Brightfield, 40× oil-immersion objective. Bone marrow smear:
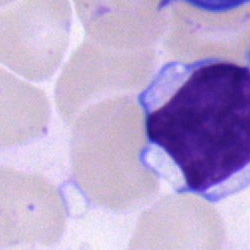Classification — lymphocyte.